Bone marrow smear.
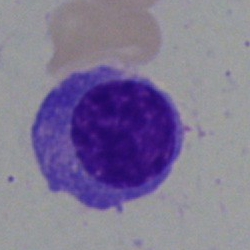
Cell: plasma cell.